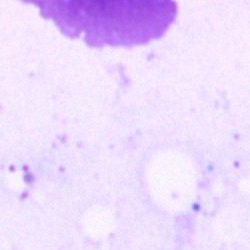

Morphology → artefact.